Bone marrow aspirate smear; image size 250×250
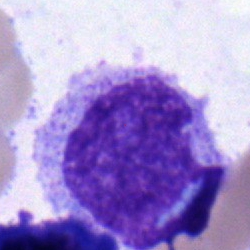
The cell shown is a monocyte.